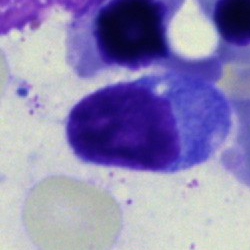
This is a lymphocyte.